Bone marrow smear. Brightfield, 40× oil-immersion objective:
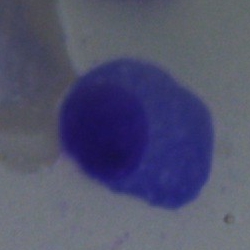A plasma cell.